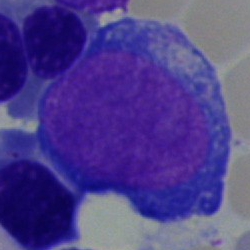

Impression — pronormoblast.